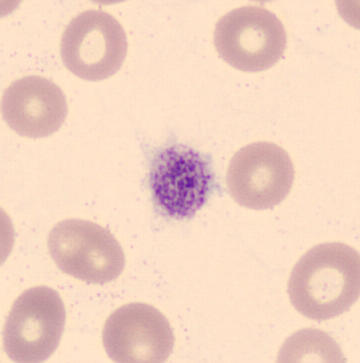
Thrombocyte.

Image: Peripheral blood film; 360×363 px.